Bone marrow smear · cell of interest centered in the field.
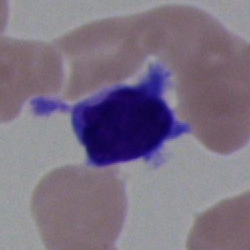

Cell: lymphocyte.